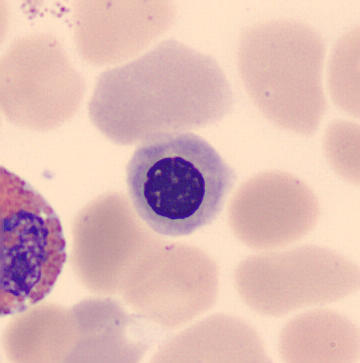Q: Identify the cell.
A: It is an erythroblast.

Acquisition: MGG stain · 360×363 · peripheral blood film.